Bone marrow aspirate smear: 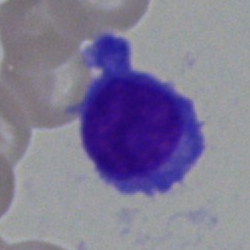 Impression — plasmacyte.